Bone marrow smear; cell of interest centered in the field:
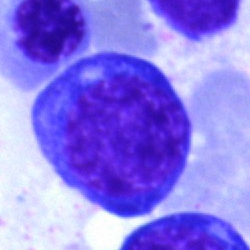 This is a normoblast.